Bone marrow smear
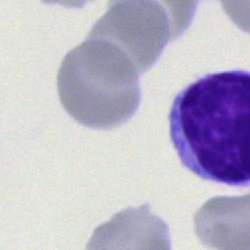
Cell type: lymphocyte.